Image size 250×250; bone marrow aspirate smear.
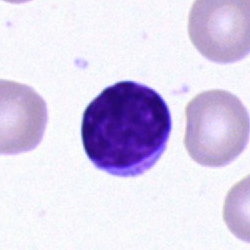Cell type: lymphocyte.